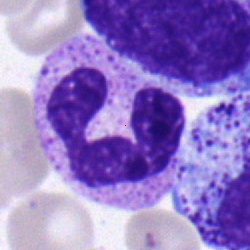Morphology — neutrophil (segmented).